Bone marrow aspirate smear:
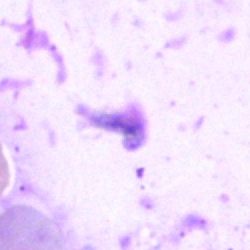
Specimen: bone marrow aspirate smear.
Cell: artefact.